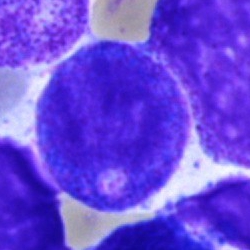
Classification: progranulocyte.